Brightfield, 40× oil-immersion objective; bone marrow smear:
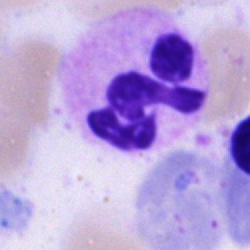

A polymorphonuclear neutrophil.